Brightfield microscopy, 40× oil immersion. Bone marrow smear
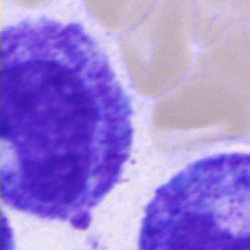
Q: Which cell type is shown here?
A: Promyelocyte.